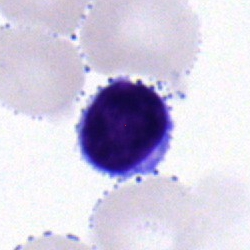
{"cell_type": "lymphocyte", "lineage": "lymphoid"}